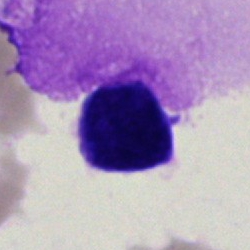Impression → artifact.